MGG-stained · bone marrow smear:
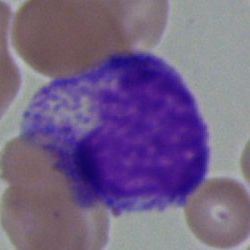
Specimen: bone marrow smear.
Cell type: myelocyte.